Bone marrow smear.
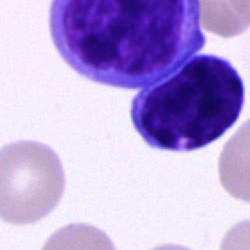

The cell type is lymphocyte.